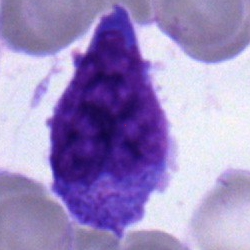
A blast cell on a bone marrow smear.